Bone marrow aspirate smear · 250×250 px · field centered on one cell
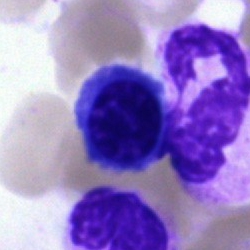

Classification = neutrophil (segmented).